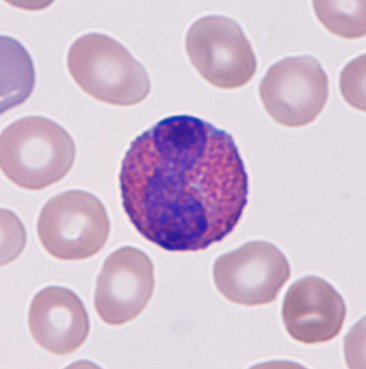 Peripheral blood smear showing an eosinophilic granulocyte.